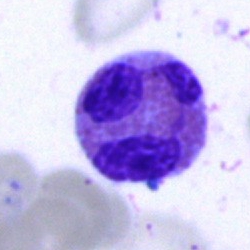 Specimen: bone marrow smear.
Cell type: eosinophilic granulocyte.